May-Grünwald-Giemsa/Pappenheim stain; bone marrow aspirate smear; field centered on one cell:
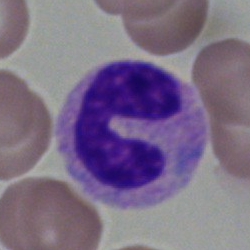

Impression → band-form neutrophil.